Bone marrow smear · 40× oil immersion:
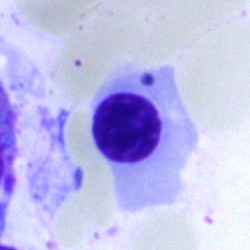
Morphological class = nucleated red cell.